Bone marrow smear · cell of interest centered in the field — 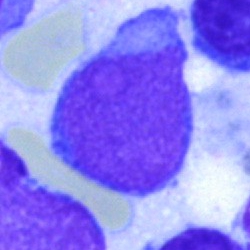
Showing a blast cell.